Bone marrow smear
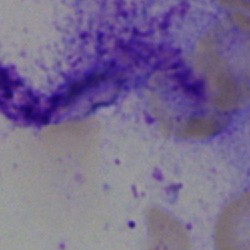

{"cell_type": "artefact"}